Bone marrow aspirate smear.
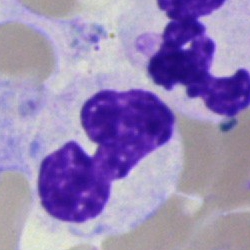 Showing a polymorphonuclear neutrophil.